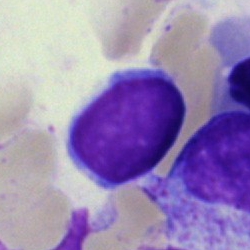
Single-cell crop from a bone marrow smear: lymphocyte.